Bone marrow smear.
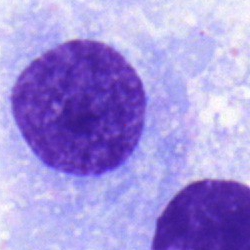
{"cell_type": "plasma cell", "lineage": "lymphoid"}